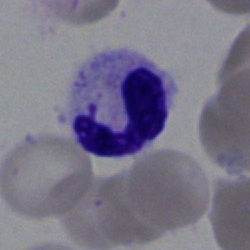
Classification — neutrophil (segmented).